250×250 px; bone marrow aspirate smear.
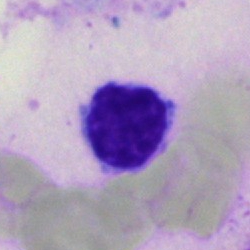The cell is lymphocyte.